Bone marrow smear.
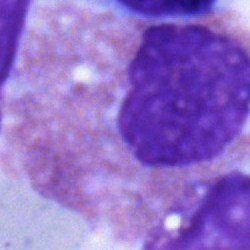
{"cell_type": "eosinophilic granulocyte"}